Peripheral blood smear · Romanowsky stain: 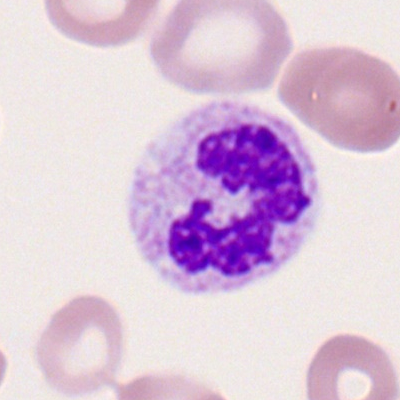 Q: What is the morphological classification of this cell?
A: Segmented neutrophil.